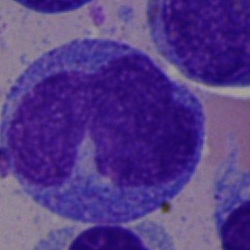
Bone marrow aspirate smear, cell at the center — monocyte.